Bone marrow aspirate smear. 250 by 250 pixels: 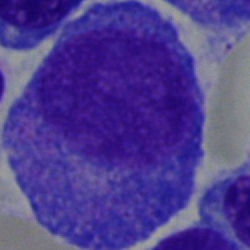Q: Which cell type is shown here?
A: This is a progranulocyte.